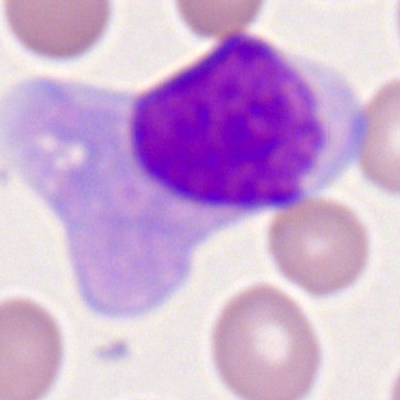 Showing a monocyte.